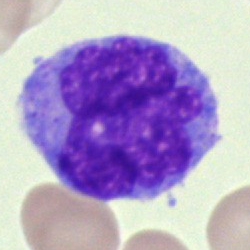
Q: Which cell type is shown here?
A: It is a monocyte.